Bone marrow aspirate smear: 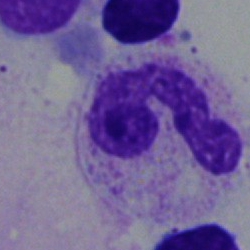 The cell is neutrophil (segmented).